Bone marrow smear. May-Grünwald-Giemsa/Pappenheim stain
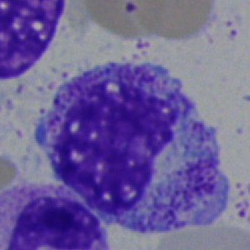
This is a myelocyte.